Brightfield microscopy, 40× oil immersion · 250×250 · bone marrow smear — 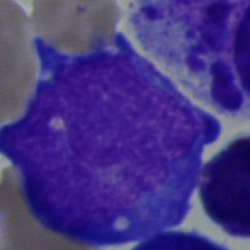

Classification — blast cell.